Bone marrow aspirate smear.
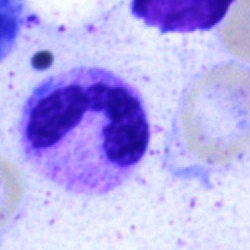
Cell = neutrophil (segmented).